Brightfield, 40× oil-immersion objective. Bone marrow smear. 250×250
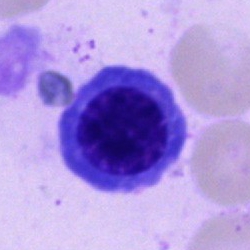Cell: erythroblast.